Bone marrow smear · Pappenheim-stained: 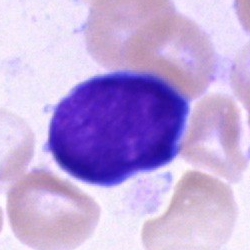
A blast cell.